Bone marrow smear: 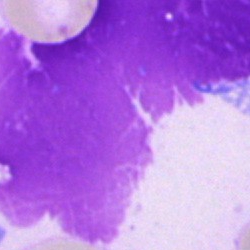Q: What is shown here?
A: This is an artifact.